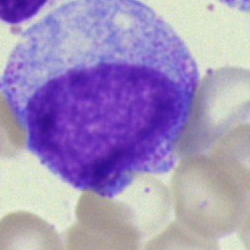

A myelocyte on a bone marrow smear.